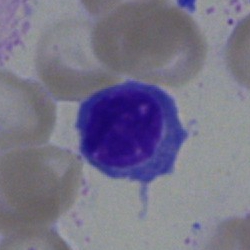

A lymphocyte.